Bone marrow aspirate smear:
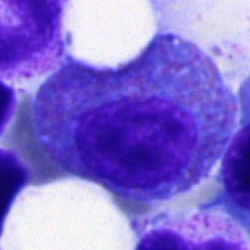
Cell = progranulocyte.